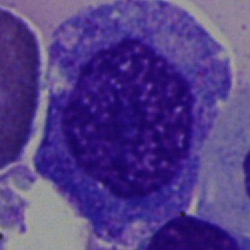
Specimen: bone marrow smear.
Cell: promyelocyte.
Lineage: myeloid.